Bone marrow smear:
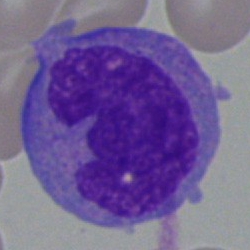The morphological class is monocyte.